Bone marrow aspirate smear
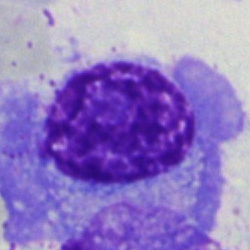 Specimen: bone marrow aspirate smear.
Cell type: plasma cell.
Lineage: lymphoid.